Bone marrow smear — 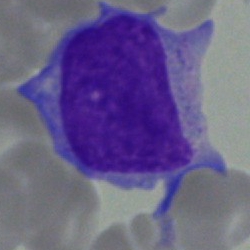
This is a blast cell.